Bone marrow aspirate smear.
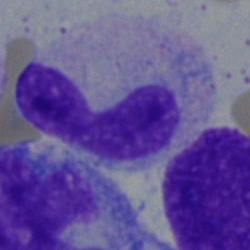 This is a band-form neutrophil.